Cropped around one cell · bone marrow aspirate smear · 40× objective, oil immersion:
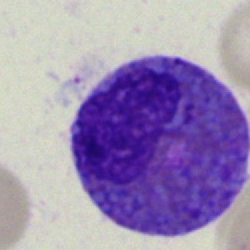 Cell type = eosinophilic granulocyte.